Bone marrow aspirate smear — 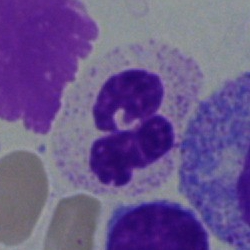 This is a polymorphonuclear neutrophil.